Peripheral blood smear · 400×400 — 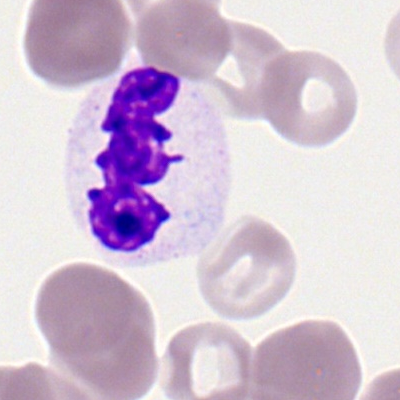

Morphology consistent with a segmented neutrophil.